Bone marrow aspirate smear
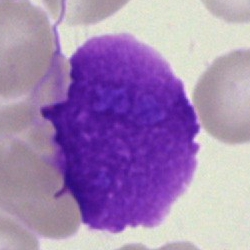
The cell is artefact.